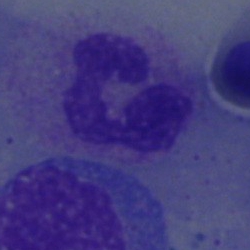 Morphology consistent with a segmented neutrophil.